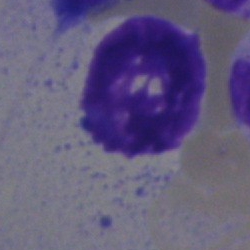

Q: What is shown here?
A: An artefact.